Bone marrow smear.
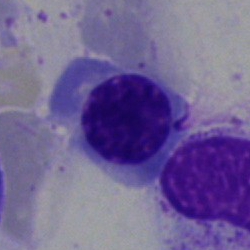 Classification: nucleated red blood cell.